Bone marrow aspirate smear — 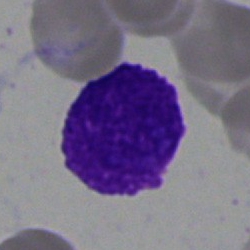Impression — artefact.